Bone marrow smear: 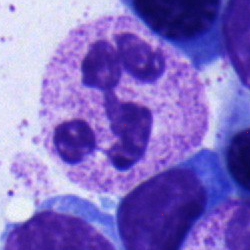 Cell at the center identified as a polymorphonuclear neutrophil.